Bone marrow smear — 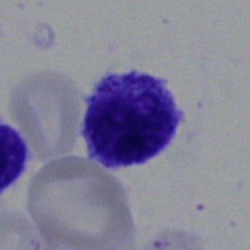

Morphology → lymphocyte.